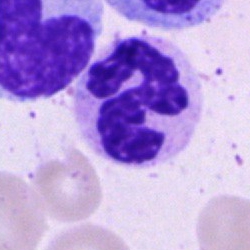

Cell — segmented neutrophil.